Bone marrow smear; cell of interest centered in the field:
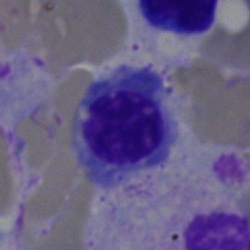

Showing a nucleated red cell.